Bone marrow smear:
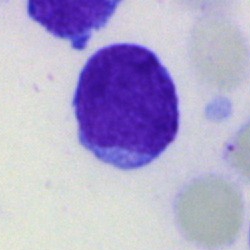
Impression — blast.